Bone marrow aspirate smear:
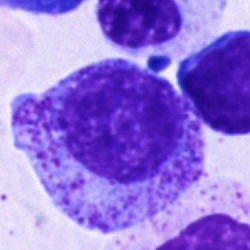Morphological class — promyelocyte.